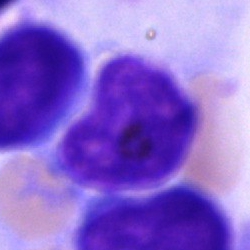
Cell type — unidentifiable cell.